Bone marrow aspirate smear; 250 by 250 pixels:
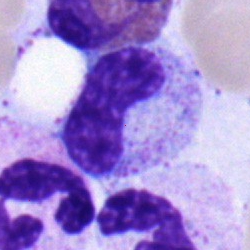 Specimen: bone marrow aspirate smear.
Classification: band neutrophil.
Lineage: myeloid.